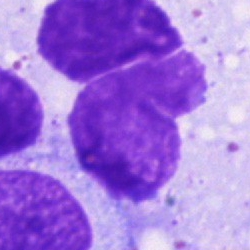

Morphological class = artifact.